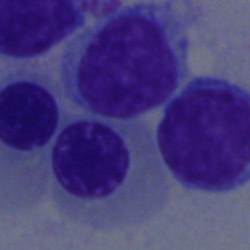
Q: Identify the cell.
A: It is a nucleated red cell.